Bone marrow aspirate smear:
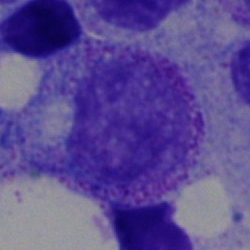
Cell at the center identified as a myelocyte.